Brightfield, 40× oil-immersion objective. Bone marrow smear. Image size 250×250:
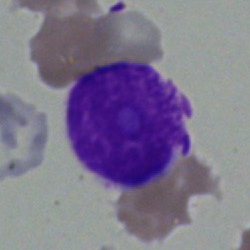Cell type: blast cell.